Bone marrow aspirate smear · cropped around one cell · 250×250: 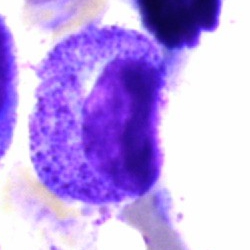{"cell_type": "promyelocyte"}